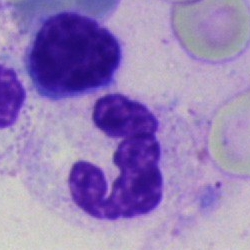
This is a segmented neutrophil.